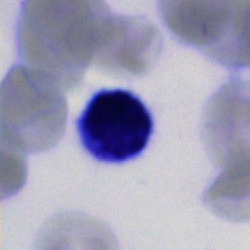 Morphology consistent with a lymphocyte.